Bone marrow smear; 250×250 — 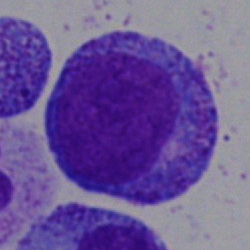 This is a progranulocyte.